MGG-stained; 40× objective, oil immersion; bone marrow aspirate smear:
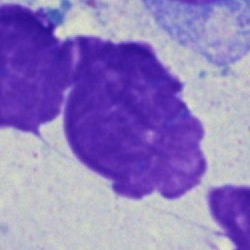Q: What is shown here?
A: Artifact.